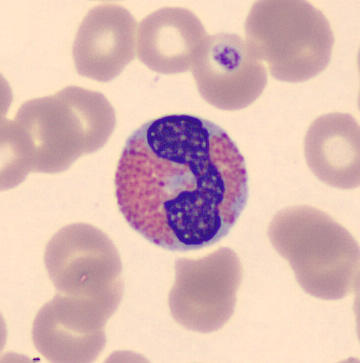Q: Which cell type is shown here?
A: Eosinophilic granulocyte.